Pappenheim-stained; bone marrow smear: 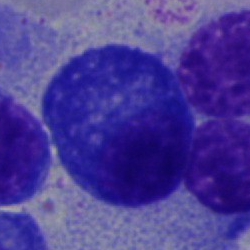

Morphology → plasma cell.